Bone marrow aspirate smear.
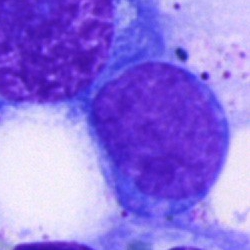
Cell at the center identified as a blast.